Bone marrow smear
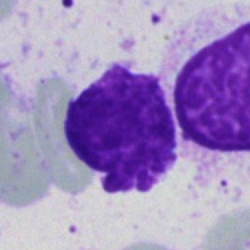

Classification: artifact.